Bone marrow aspirate smear · cropped around one cell · image size 250×250 — 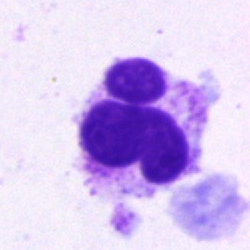

This is a neutrophil (segmented).